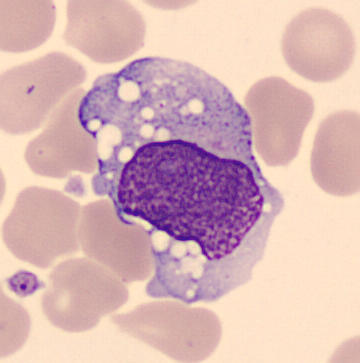
Showing a monocyte.